Bone marrow aspirate smear; 250×250: 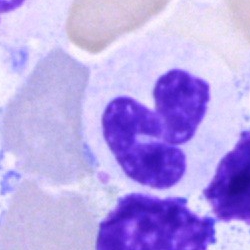
Impression — neutrophil (segmented).